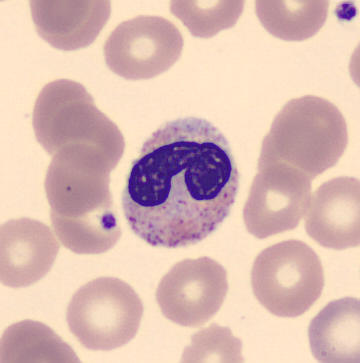

Classification: band-form neutrophil.